Bone marrow smear:
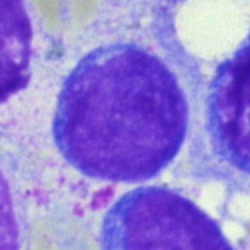Q: What is the morphological classification of this cell?
A: Blast.